Bone marrow smear; 250 by 250 pixels — 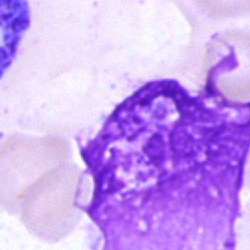 Impression → artifact.